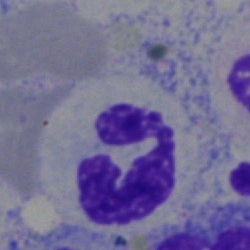Morphology consistent with a polymorphonuclear neutrophil.